Image size 250×250. Bone marrow smear: 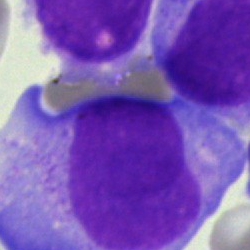

Classification — blast cell.